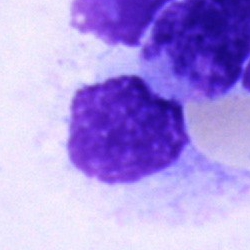Artefact.